Bone marrow smear; 250×250 px; brightfield microscopy, 40× oil immersion — 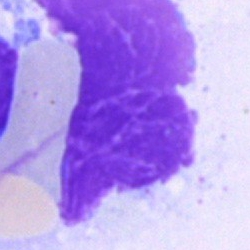
Morphology consistent with an artifact.